Bone marrow aspirate smear · 40× objective, oil immersion · 250×250.
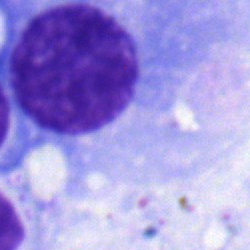
Specimen: bone marrow smear.
Morphological class: plasma cell.
Lineage: lymphoid.